Field centered on one cell. Bone marrow aspirate smear.
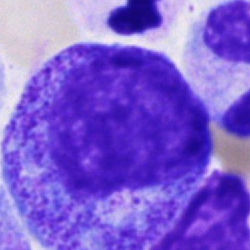Impression → progranulocyte.